100× objective, oil immersion · peripheral blood film · 400 by 400 pixels.
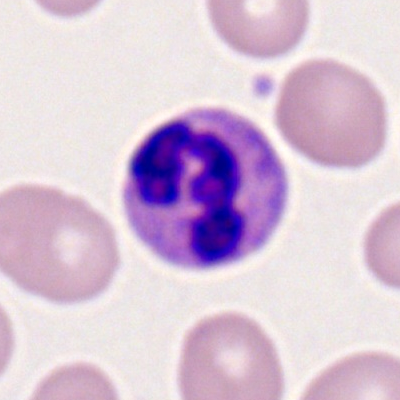

The morphological class is polymorphonuclear neutrophil.